Bone marrow smear — 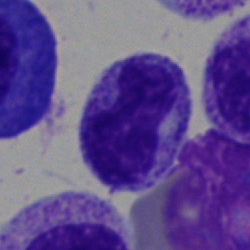Morphological class — metamyelocyte.